Pappenheim-stained; bone marrow aspirate smear.
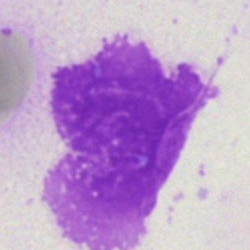

Artifact.